Bone marrow aspirate smear. 250×250:
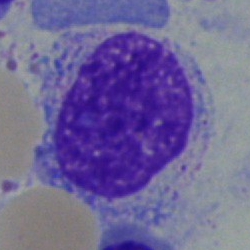
Cell — myelocyte.